Cell of interest centered in the field; Romanowsky-stained; peripheral blood smear — 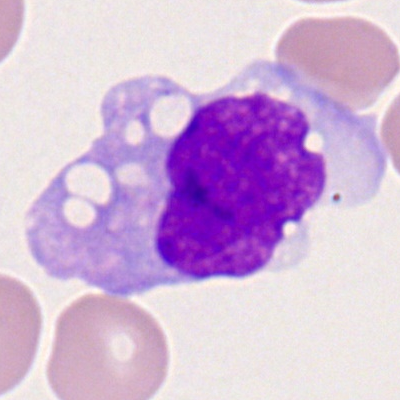 Showing a monocyte.